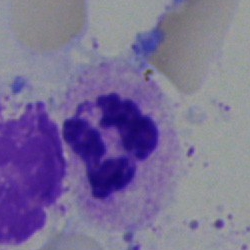

Classification: segmented neutrophil.